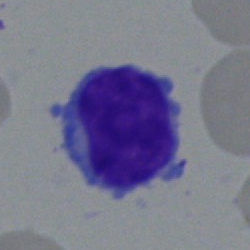

Q: Identify the cell.
A: A lymphocyte.